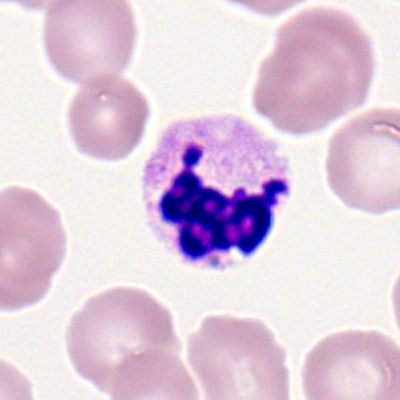 Morphology consistent with a neutrophil (segmented).